Bone marrow aspirate smear:
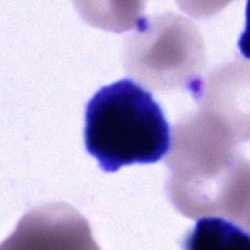

Showing an unidentifiable cell.